Bone marrow smear: 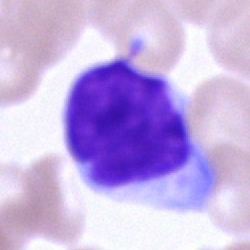The cell type is lymphocyte.